May-Grünwald-Giemsa/Pappenheim stain. Bone marrow smear: 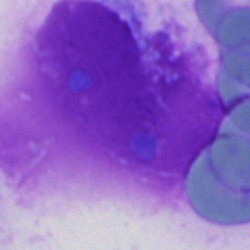Morphological class: artefact.